Peripheral blood smear. Romanowsky stain
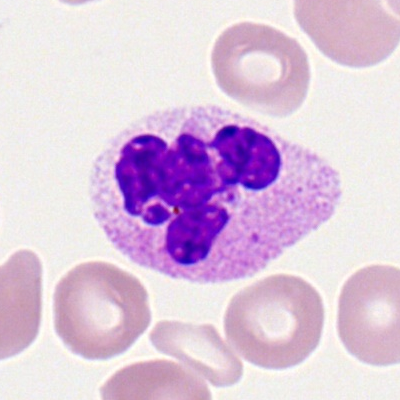Showing a neutrophil (segmented).